Bone marrow smear: 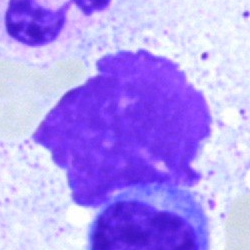
Morphology consistent with an artifact.